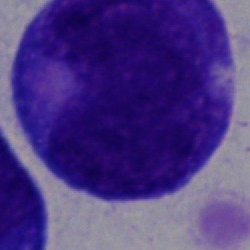
Single-cell crop from a bone marrow smear: blast.